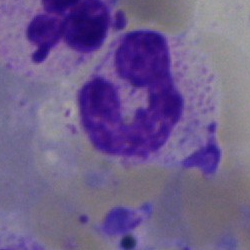Classification = neutrophil (segmented).